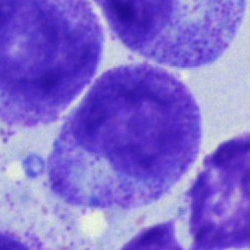A myelocyte on a bone marrow smear.